Bone marrow aspirate smear; Pappenheim-stained — 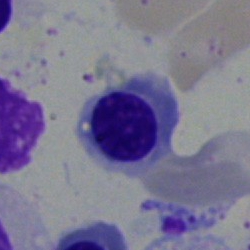
This is a nucleated red blood cell.